MGG-stained. Bone marrow smear.
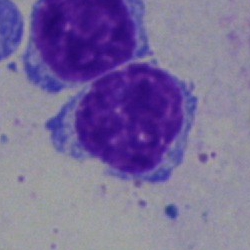 Morphological class — lymphocyte.